Bone marrow smear · 250×250
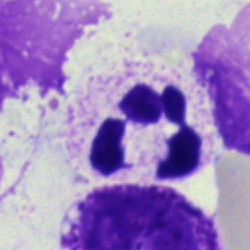
Specimen: bone marrow aspirate smear.
Classification: polymorphonuclear neutrophil.
Lineage: myeloid.